Peripheral blood smear
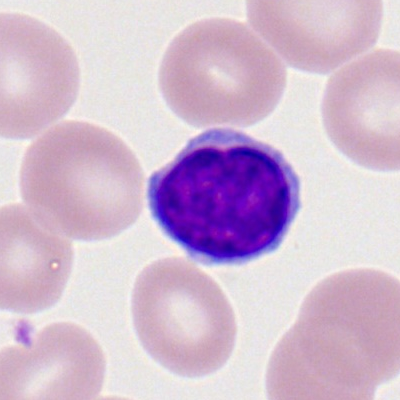

Classification = typical lymphocyte.